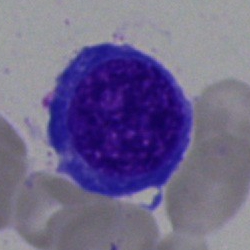Morphology → nucleated red cell.